Bone marrow aspirate smear
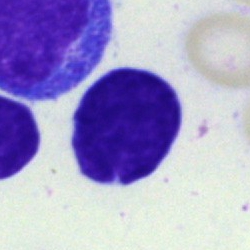
Specimen: bone marrow smear.
Classification: lymphocyte.